Bone marrow aspirate smear; brightfield, 40× oil-immersion objective: 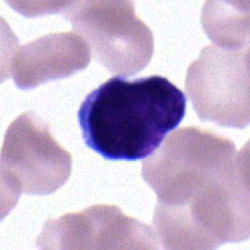 The cell is lymphocyte.